Brightfield, 40× oil-immersion objective. Bone marrow smear:
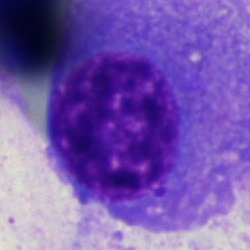Morphology consistent with a plasma cell.